Bone marrow smear:
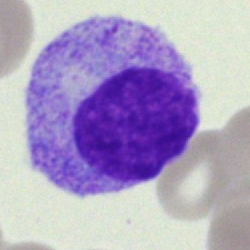 Morphology consistent with a myelocyte.